Bone marrow smear · Pappenheim-stained · 250 by 250 pixels — 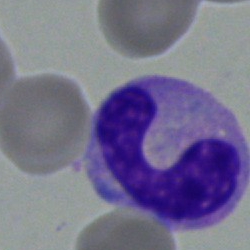
Morphology — band neutrophil.